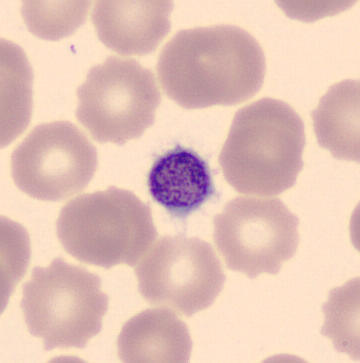Thrombocyte.
May-Grünwald-Giemsa-stained · peripheral blood smear.